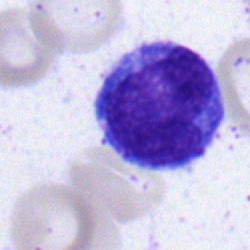Single-cell crop from a bone marrow smear: monocyte.